Bone marrow aspirate smear
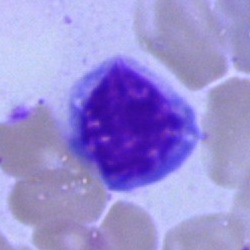Nucleated red cell.